Bone marrow smear
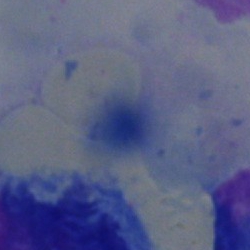

Q: What is shown here?
A: Artefact.